250×250 px. Single-cell crop. Bone marrow smear
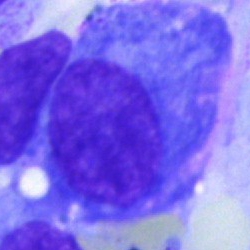

{"cell_type": "plasma cell", "lineage": "lymphoid"}